Bone marrow aspirate smear
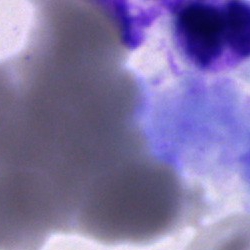Q: What is shown here?
A: Unidentifiable cell.